Bone marrow smear — 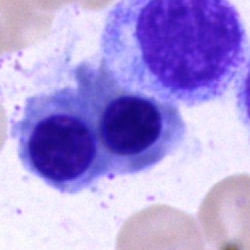 Impression — normoblast.